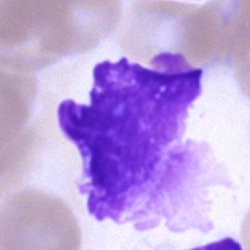

Specimen: bone marrow aspirate smear.
Classification: artifact.